Single-cell crop; bone marrow smear; May-Grünwald-Giemsa/Pappenheim stain — 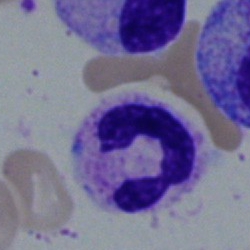 Q: What is the morphological classification of this cell?
A: This is a neutrophil (segmented).